Bone marrow aspirate smear · brightfield, 40× oil-immersion objective · cropped around one cell
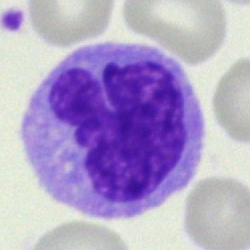 This is a monocyte.